Cropped around one cell; peripheral blood smear; M8 digital microscope (Precipoint), 100× oil immersion: 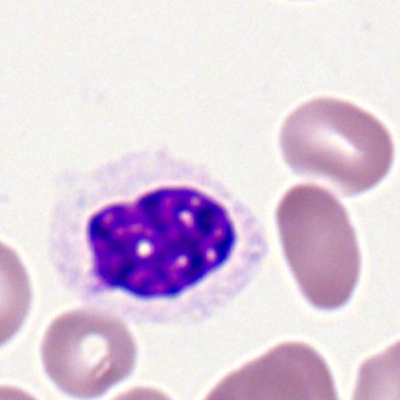A polymorphonuclear neutrophil.